Bone marrow smear — 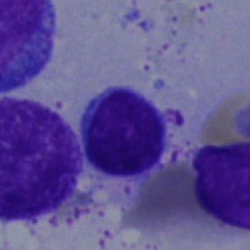

Specimen: bone marrow smear.
Classification: lymphocyte.
Lineage: lymphoid.